Bone marrow aspirate smear: 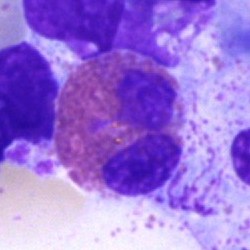
Showing an eosinophilic granulocyte.